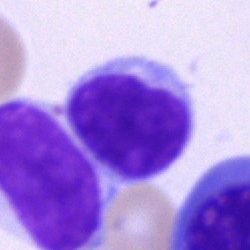

The cell shown is a lymphocyte.